Image size 250×250; bone marrow aspirate smear — 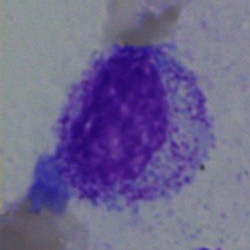Morphology consistent with a myelocyte.